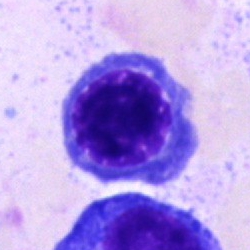
The cell is nucleated red cell.